Bone marrow aspirate smear
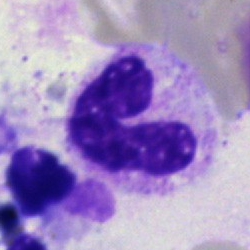

Q: What cell is this?
A: It is a stab cell.